Bone marrow smear; brightfield, 40× oil-immersion objective.
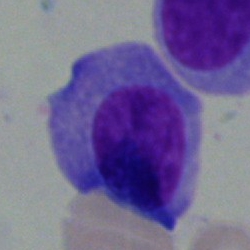 Cell at the center identified as a plasmacyte.